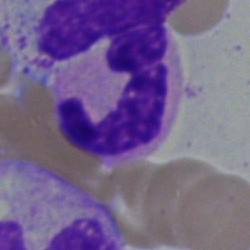 Impression → segmented neutrophil.